Cropped around one cell. Bone marrow smear. Image size 250×250
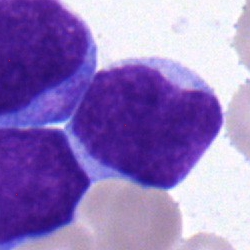 Morphology consistent with a blast.